250×250 px. Bone marrow aspirate smear: 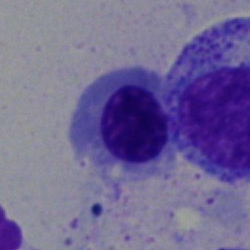
Classification: normoblast.